Peripheral blood film.
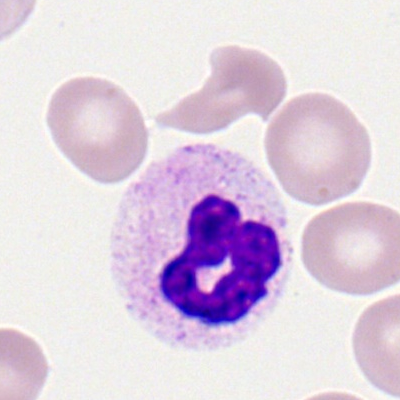 The cell is segmented neutrophil.